Bone marrow smear · image size 250×250
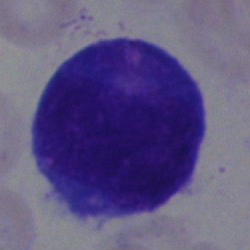

Classification = blast.